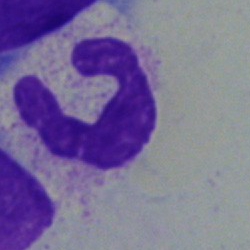

Classification — polymorphonuclear neutrophil.